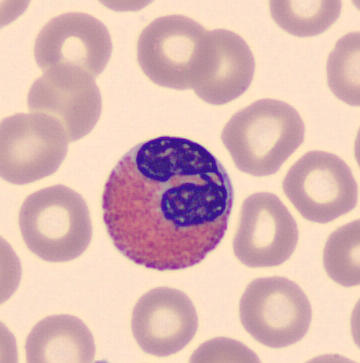 Morphology → eosinophil.

CellaVision DM96 digital cell image · peripheral blood smear · 360×363 px.